MGG-stained; bone marrow smear; cell of interest centered in the field: 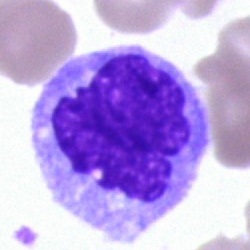

Showing a monocyte.